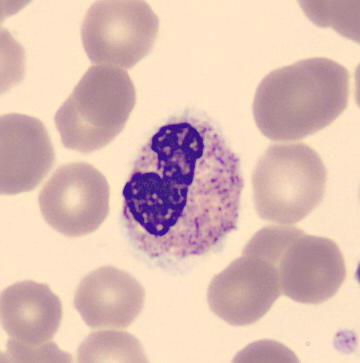
The classification is stab cell.